Peripheral blood smear — 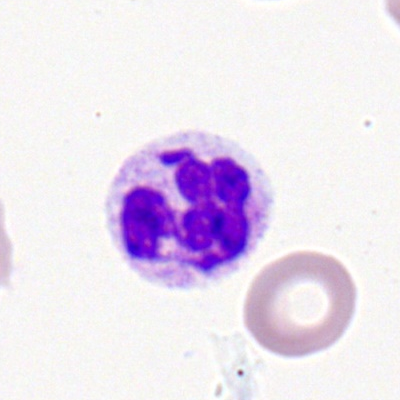
Morphological class — neutrophil (segmented).